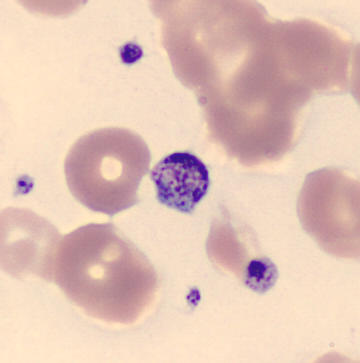

Classification: thrombocyte. Image: Peripheral blood film.